Bone marrow smear. 40× objective, oil immersion. Cell of interest centered in the field.
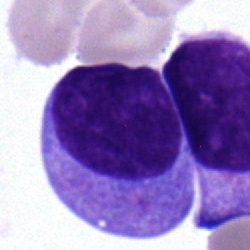
Showing a lymphocyte.